Single-cell crop; bone marrow aspirate smear; 40× oil immersion: 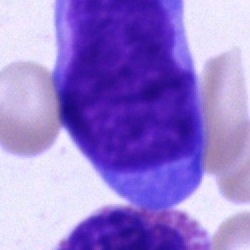This is a blast.